Bone marrow smear.
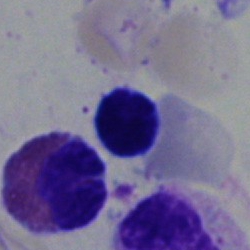Q: What cell is this?
A: A lymphocyte.